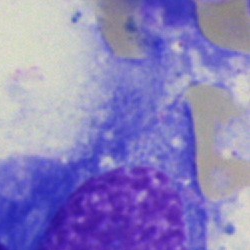

A plasma cell.